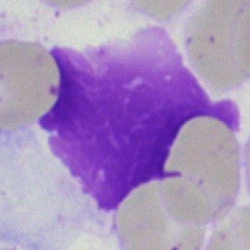
{"cell_type": "artefact"}